Image size 250×250 · bone marrow smear.
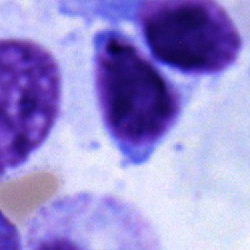{"cell_type": "lymphocyte", "lineage": "lymphoid"}